Romanowsky-stained; peripheral blood smear — 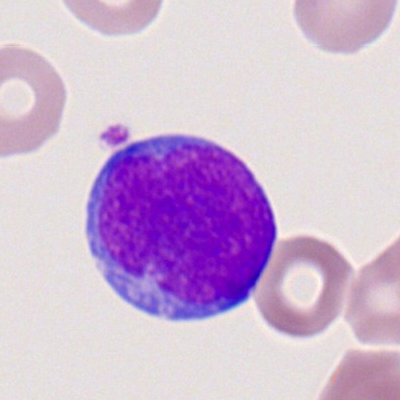 Impression → myeloblast.